250×250 · bone marrow aspirate smear:
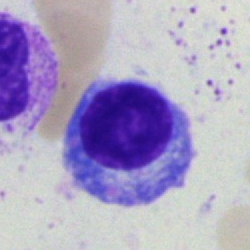
The cell type is plasmacyte.